Bone marrow smear:
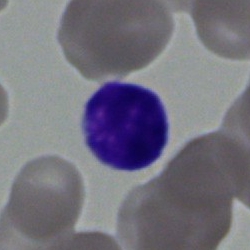Cell type: lymphocyte.